Bone marrow smear: 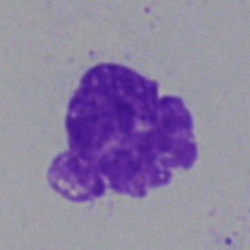
Specimen: bone marrow aspirate smear.
Cell type: artefact.